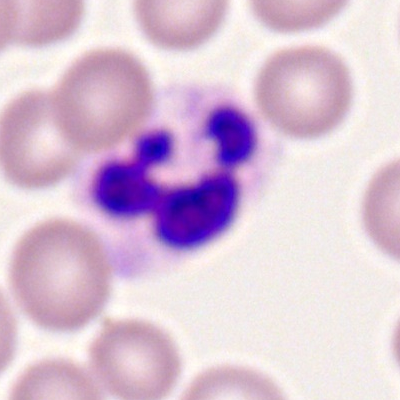 Neutrophil (segmented).